Bone marrow smear · Pappenheim-stained: 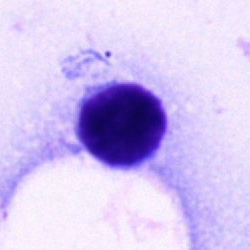 Specimen: bone marrow smear.
Morphological class: lymphocyte.
Lineage: lymphoid.